Bone marrow smear.
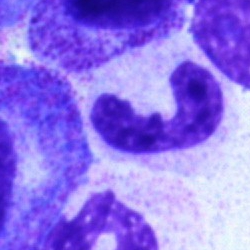

Specimen: bone marrow aspirate smear.
Classification: polymorphonuclear neutrophil.